Bone marrow smear: 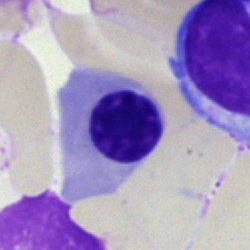 Morphology consistent with a nucleated red cell.